Bone marrow smear.
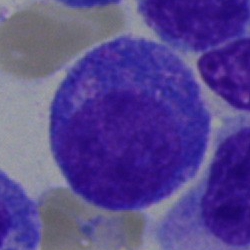
This is a progranulocyte.